Bone marrow aspirate smear
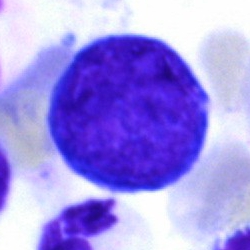Q: What is shown here?
A: This is a pronormoblast.